Bone marrow aspirate smear. Brightfield microscopy, 40× oil immersion: 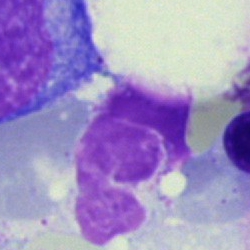

Impression — artifact.